Bone marrow aspirate smear · 40× oil immersion · single-cell crop — 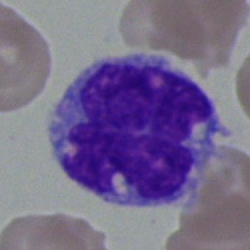

A monocyte.